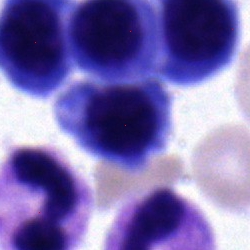 Bone marrow smear showing an erythroblast.